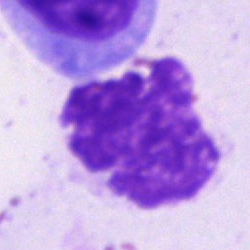This is an artefact.